Bone marrow aspirate smear; 250 by 250 pixels
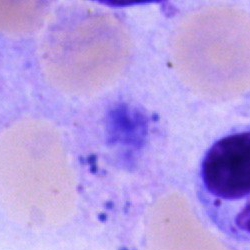

Impression → artefact.